Bone marrow aspirate smear:
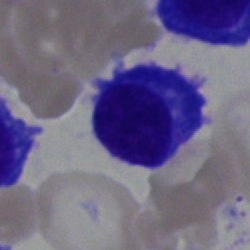This is a plasmacyte.